250×250 px. Bone marrow aspirate smear:
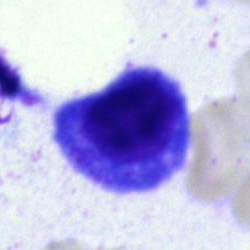
Specimen: bone marrow smear.
Cell: myelocyte.